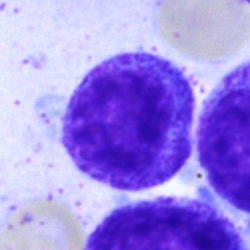

Cell at the center identified as a myelocyte.